Peripheral blood film
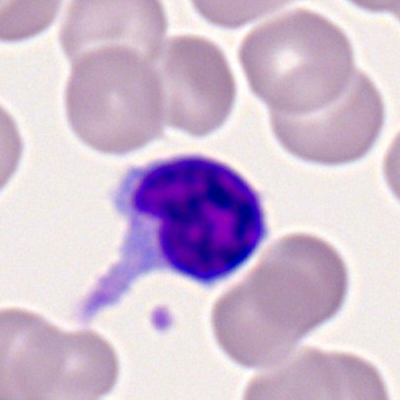 Cell type = typical lymphocyte.